Brightfield microscopy, 40× oil immersion; bone marrow aspirate smear.
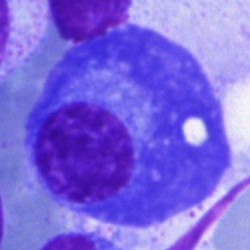A plasma cell.